Brightfield microscopy, 40× oil immersion; bone marrow aspirate smear
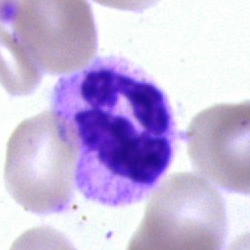Cell type — segmented neutrophil.